Bone marrow aspirate smear; brightfield, 40× oil-immersion objective
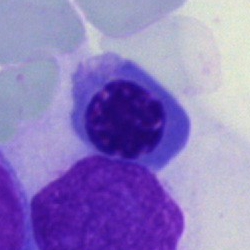{"cell_type": "normoblast", "lineage": "erythroid"}